400×400 px · peripheral blood smear · Romanowsky-stained:
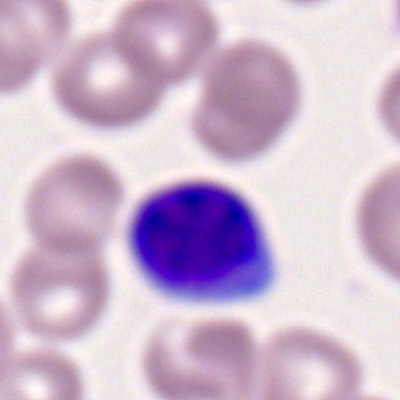 The cell type is lymphocyte.